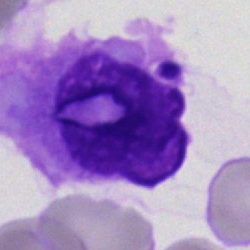Q: What is shown here?
A: An artefact.